Peripheral blood film:
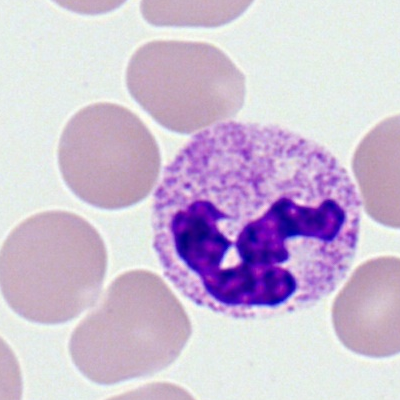
Impression → segmented neutrophil.